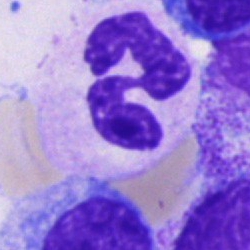

A neutrophil (segmented).